Single-cell crop; bone marrow smear — 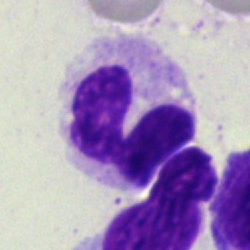 Q: Which cell type is shown here?
A: Neutrophil (segmented).